Bone marrow smear — 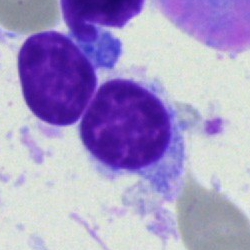
Morphology — lymphocyte.